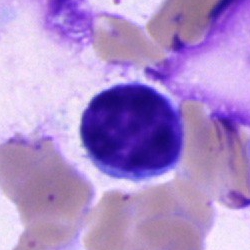
Q: Which cell type is shown here?
A: Lymphocyte.